Cropped around one cell. Bone marrow smear:
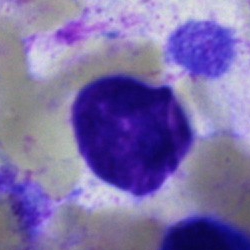 Cell at the center identified as an artefact.